Image size 400×400 · peripheral blood film · 100× oil immersion.
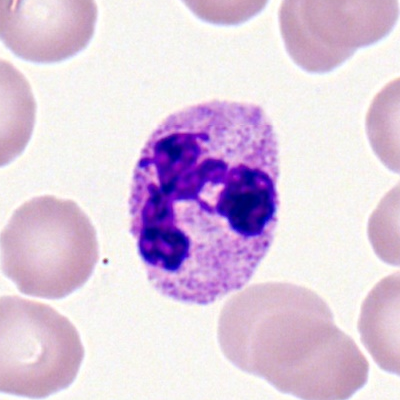Morphology → neutrophil (segmented).